Bone marrow aspirate smear
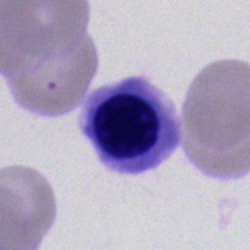

Cell = nucleated red cell.